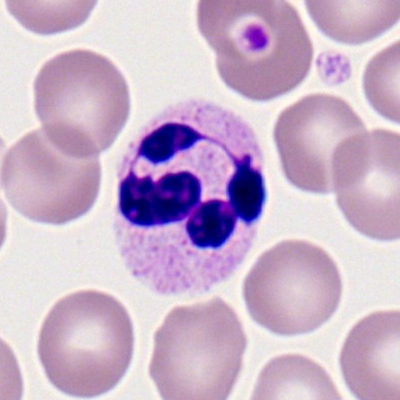 Morphological class = segmented neutrophil.